Bone marrow smear — 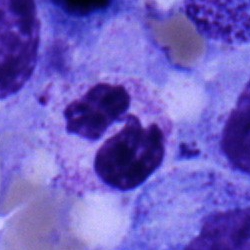
A segmented neutrophil.